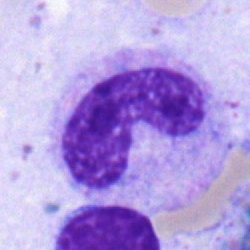

Q: What type of cell is this?
A: A neutrophil (band).